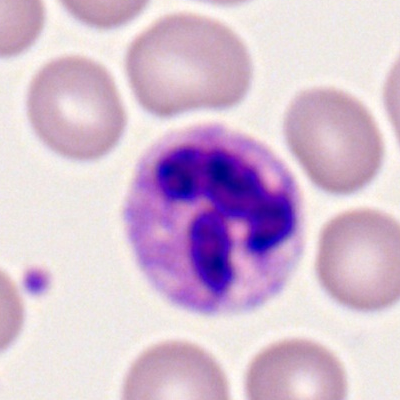 A polymorphonuclear neutrophil.